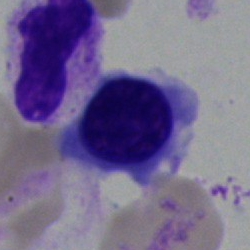Classification — nucleated red blood cell.